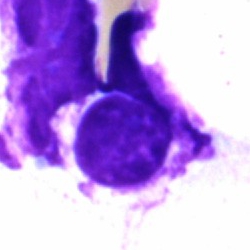

Classification — lymphocyte.